Bone marrow smear; image size 250×250 — 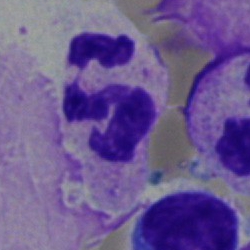
A neutrophil (segmented).